Bone marrow smear. Cropped around one cell: 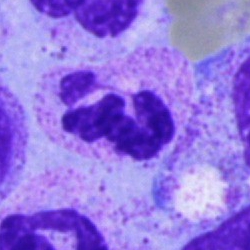

A segmented neutrophil.